Bone marrow aspirate smear · cell of interest centered in the field.
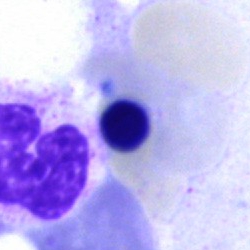

Q: What is the morphological classification of this cell?
A: This is a nucleated red cell.